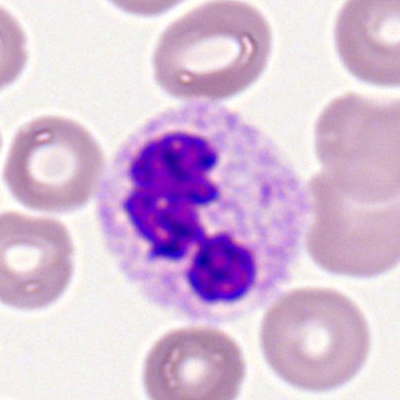A polymorphonuclear neutrophil.